Brightfield microscopy, 40× oil immersion; bone marrow smear; Pappenheim-stained
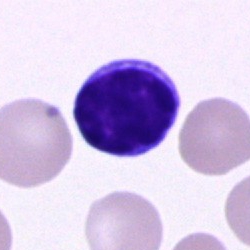

Morphology consistent with a lymphocyte.